Bone marrow smear. 40× objective, oil immersion: 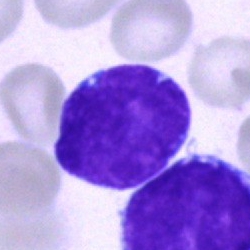Morphology consistent with a blast.